May-Grünwald-Giemsa stain · bone marrow aspirate smear
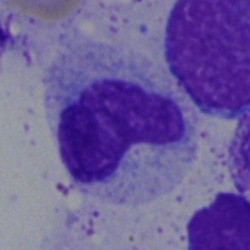Specimen: bone marrow smear.
Classification: stab cell.
Lineage: myeloid.